Bone marrow aspirate smear.
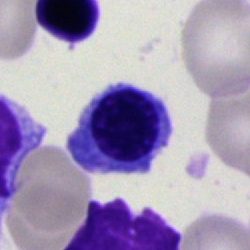
Q: What cell is this?
A: Normoblast.